Bone marrow smear — 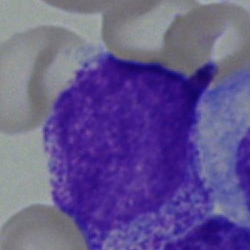Q: What is shown here?
A: Myelocyte.